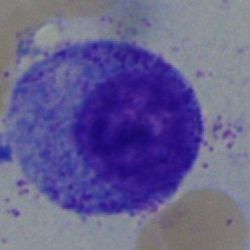 A myelocyte.